Bone marrow aspirate smear:
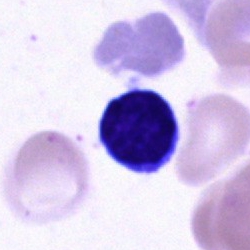 The cell shown is a lymphocyte.